Bone marrow aspirate smear. 40× oil immersion:
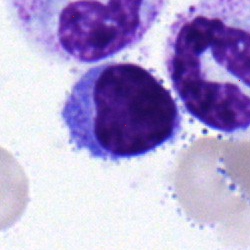Showing a lymphocyte.